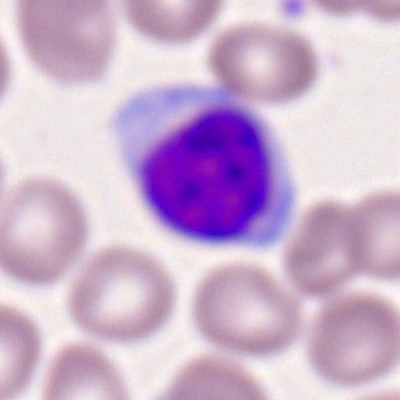 The cell is typical lymphocyte.